Bone marrow aspirate smear — 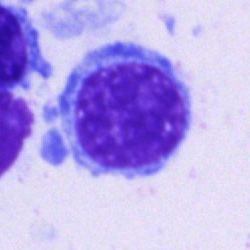This is a lymphocyte.